Peripheral blood film. Romanowsky stain. Image size 400×400.
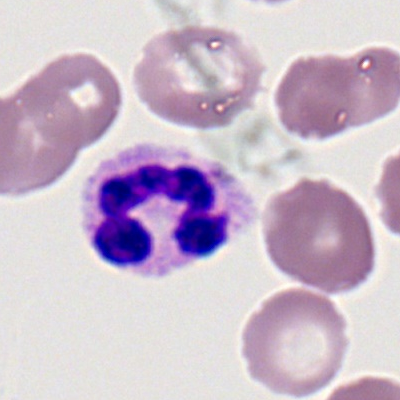
Cell at the center identified as a polymorphonuclear neutrophil.